Bone marrow aspirate smear — 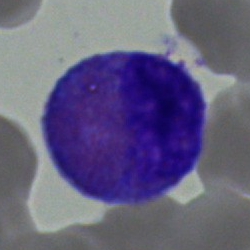Morphological class = eosinophilic granulocyte.